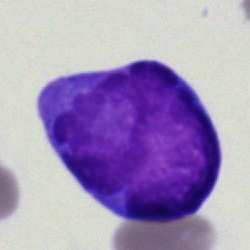

The cell shown is a blast.